250×250; May-Grünwald-Giemsa/Pappenheim stain; bone marrow aspirate smear.
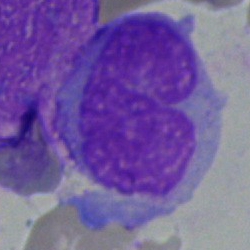 Specimen: bone marrow smear.
Cell type: monocyte.
Lineage: myeloid.